250×250. May-Grünwald-Giemsa/Pappenheim stain. Bone marrow smear.
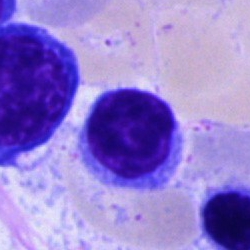

Cell: lymphocyte.